Bone marrow smear · image size 250×250
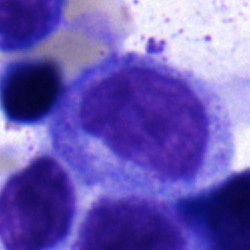

Showing a progranulocyte.